Pappenheim-stained; bone marrow smear; 40× oil immersion.
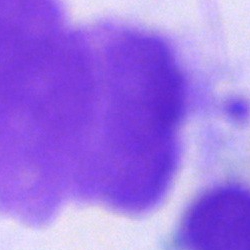Q: What is shown here?
A: An artefact.